Romanowsky stain · M8 digital microscope (Precipoint), 100× oil immersion · peripheral blood film: 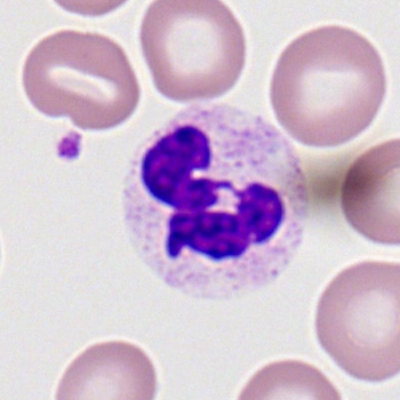Q: Which cell type is shown here?
A: A neutrophil (segmented).